Bone marrow smear.
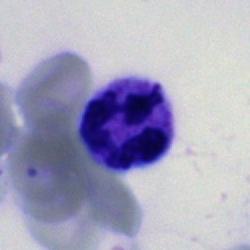

The morphological class is polymorphonuclear neutrophil.